Bone marrow smear. 40× oil immersion — 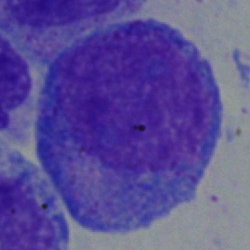

Morphology — progranulocyte.